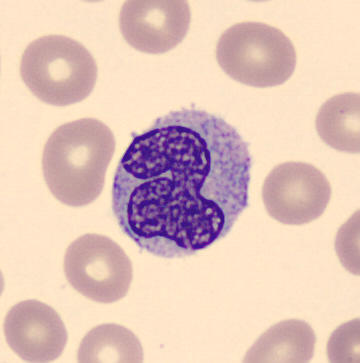 Morphological class — monocyte.